Bone marrow aspirate smear · field centered on one cell.
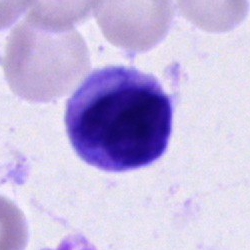
Morphology — unidentifiable cell.